May-Grünwald-Giemsa stain; field centered on one cell; bone marrow aspirate smear: 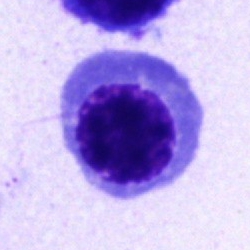

Impression → erythroblast.